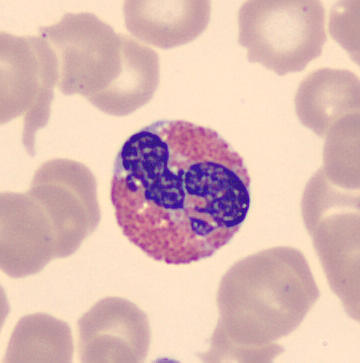Showing an eosinophil.